Bone marrow smear: 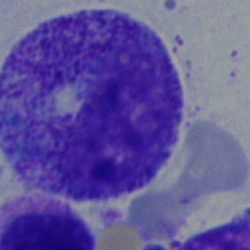
The classification is promyelocyte.